Pappenheim-stained; bone marrow aspirate smear — 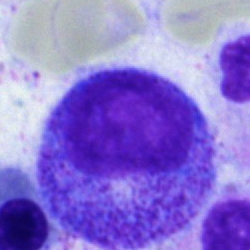
Morphology consistent with a promyelocyte.